Bone marrow smear — 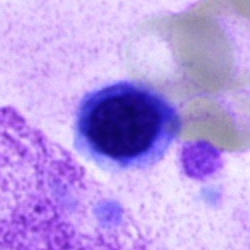
Cell — nucleated red cell.